Bone marrow aspirate smear; field centered on one cell: 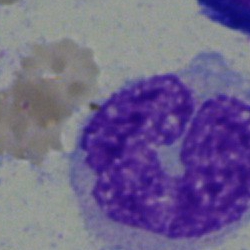
Classification = monocyte.